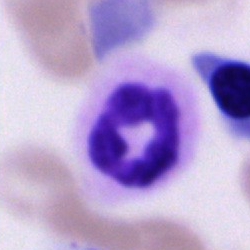 Morphological class: neutrophil (segmented).